Bone marrow aspirate smear — 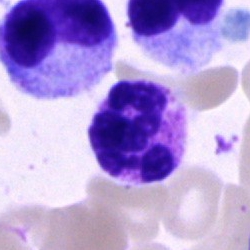

This is a neutrophil (segmented).